Bone marrow smear; May-Grünwald-Giemsa stain: 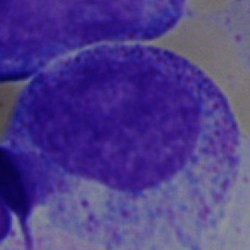 Cell type — myelocyte.